MGG-stained; bone marrow smear: 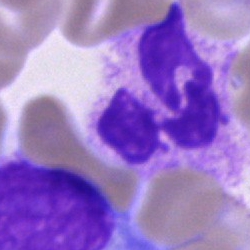
Morphology → neutrophil (segmented).